Peripheral blood film · CellaVision DM96 digital cell image · cell of interest centered in the field — 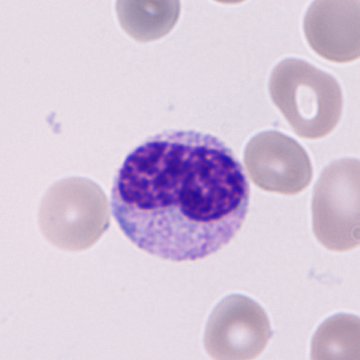 Morphology consistent with an immature granulocyte (promyelocyte, myelocyte or metamyelocyte).